May-Grünwald-Giemsa/Pappenheim stain · bone marrow aspirate smear
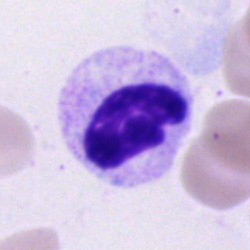
Q: What cell is this?
A: Segmented neutrophil.